Bone marrow aspirate smear: 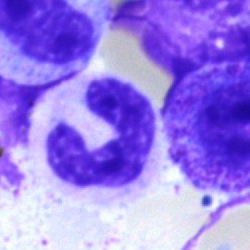 The cell shown is a neutrophil (segmented).